Bone marrow aspirate smear; single-cell crop
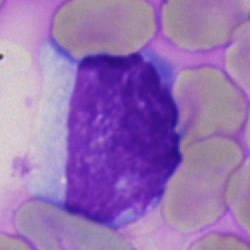Morphological class = lymphocyte.